Bone marrow smear; cropped around one cell: 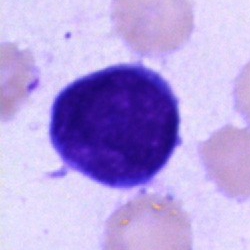Cell at the center identified as a blast.